250 by 250 pixels · bone marrow smear.
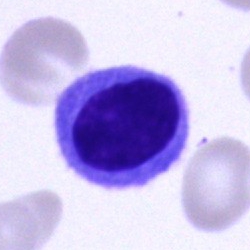Cell at the center identified as an artifact.